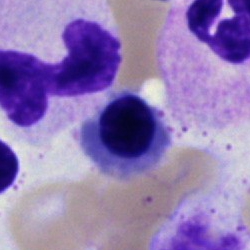Specimen: bone marrow smear.
Morphological class: normoblast.
Lineage: erythroid.